250 by 250 pixels · bone marrow smear — 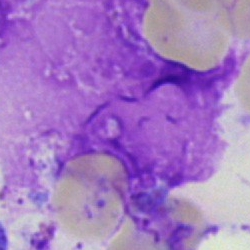 Classification — artifact.